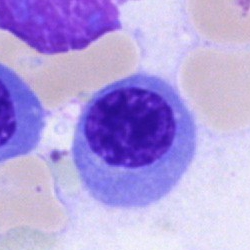 Impression → nucleated red blood cell.